M8 digital microscope (Precipoint), 100× oil immersion. Romanowsky stain. Peripheral blood smear
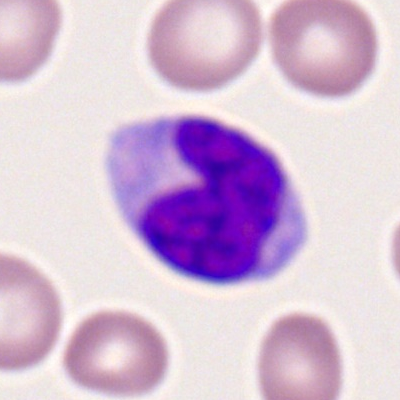

The cell type is monocyte.